Peripheral blood film.
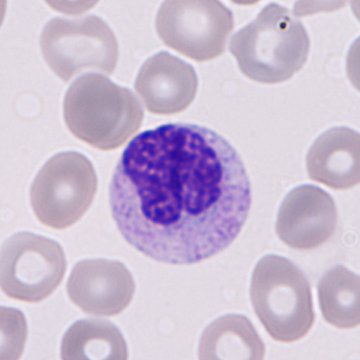

An immature granulocyte.